Image size 250×250 · field centered on one cell · bone marrow smear.
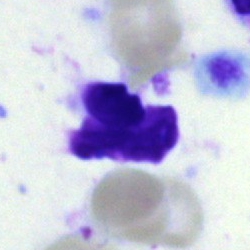Cell = myelocyte.